Peripheral blood film:
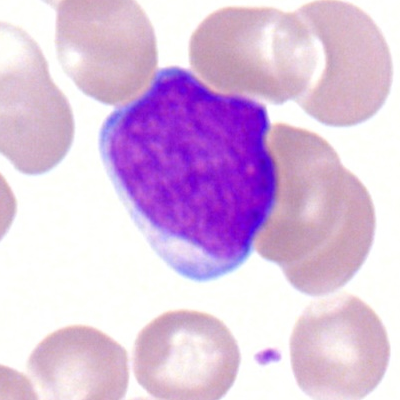

This is a myeloid blast.